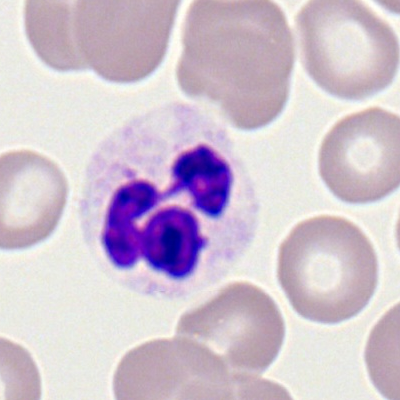
Polymorphonuclear neutrophil.